Bone marrow smear — 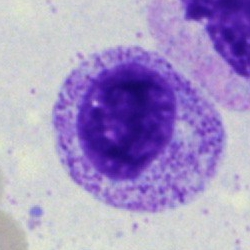

Q: What is shown here?
A: A myelocyte.